May-Grünwald-Giemsa/Pappenheim stain · bone marrow smear:
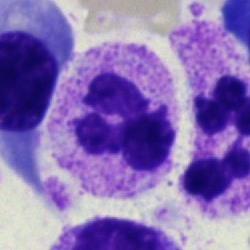

Q: What cell is this?
A: This is a polymorphonuclear neutrophil.